Brightfield, 40× oil-immersion objective; May-Grünwald-Giemsa stain; bone marrow smear.
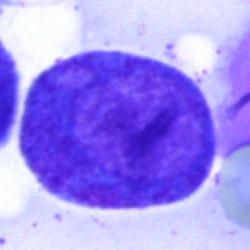

Morphology consistent with a promyelocyte.